MGG-stained; bone marrow aspirate smear; field centered on one cell
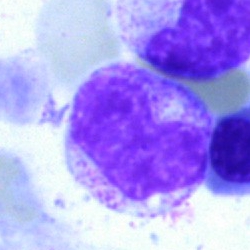This is a metamyelocyte.